Brightfield microscopy, 40× oil immersion; bone marrow smear:
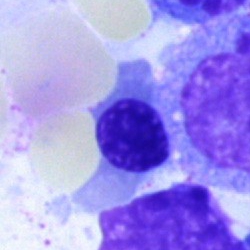

This is a nucleated red cell.